Bone marrow aspirate smear; brightfield, 40× oil-immersion objective
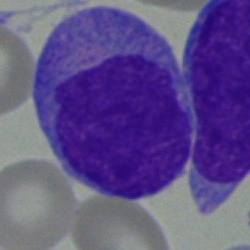 The cell is blast cell.